Peripheral blood smear; Romanowsky stain.
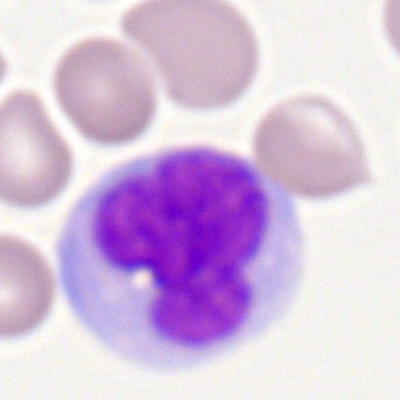 Specimen: peripheral blood smear.
Cell: monocyte.
Lineage: myeloid.